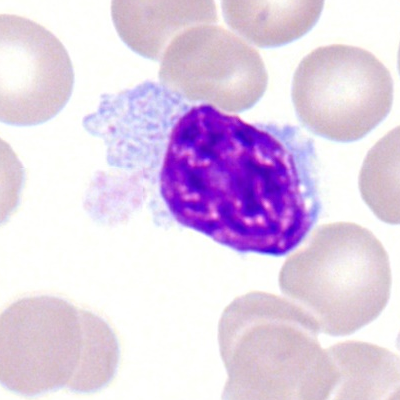

Specimen: peripheral blood film.
Morphological class: lymphocyte.